Bone marrow aspirate smear. Cell of interest centered in the field — 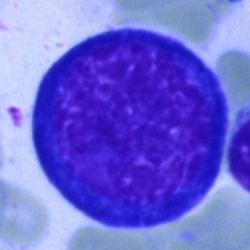An erythroblast.